Bone marrow smear.
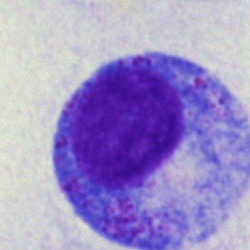Morphology → progranulocyte.